Bone marrow aspirate smear.
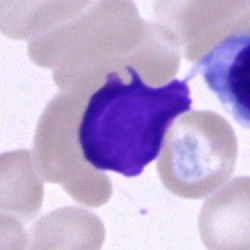 Cell — lymphocyte.